Bone marrow aspirate smear:
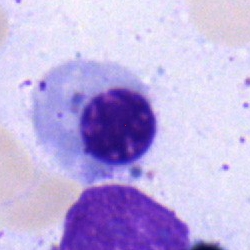 Cell type — normoblast.